Image size 250×250; bone marrow smear:
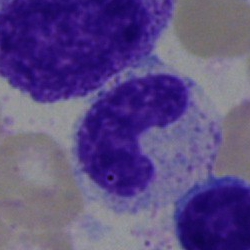
Morphology → band neutrophil.